Bone marrow aspirate smear.
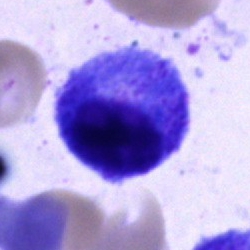
Morphology consistent with a progranulocyte.